Pappenheim-stained; bone marrow aspirate smear
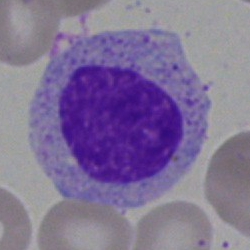 Morphology consistent with a myelocyte.